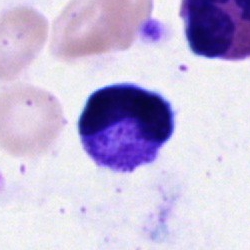
Cell type = neutrophil (segmented).